40× oil immersion; bone marrow smear — 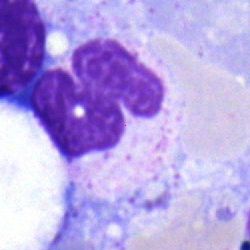
Q: Identify the cell.
A: Neutrophil (segmented).